Bone marrow smear:
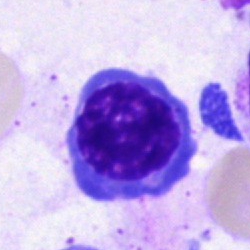 Cell at the center identified as an erythroblast.